Bone marrow aspirate smear
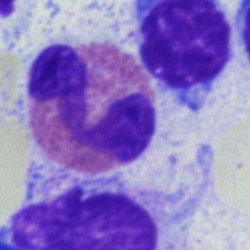
Morphological class: eosinophil.